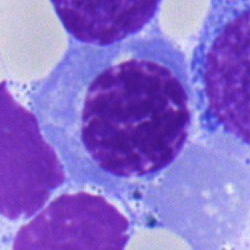 Morphology consistent with a nucleated red cell.